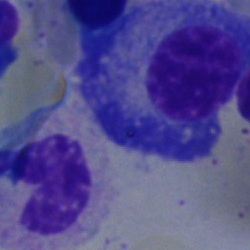
Morphology consistent with a plasmacyte.